Bone marrow smear. Single-cell crop: 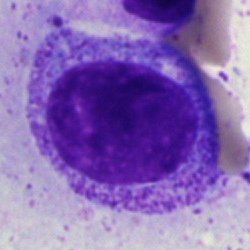
Morphology consistent with a myelocyte.